Peripheral blood smear
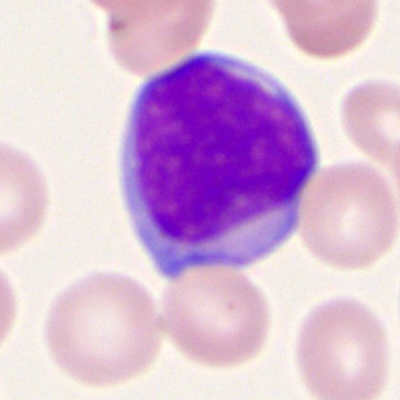
Morphology consistent with a myeloblast.